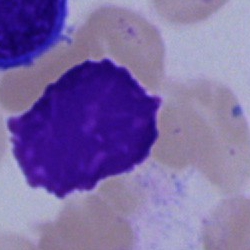 {"cell_type": "artefact"}